100× oil immersion. Peripheral blood smear — 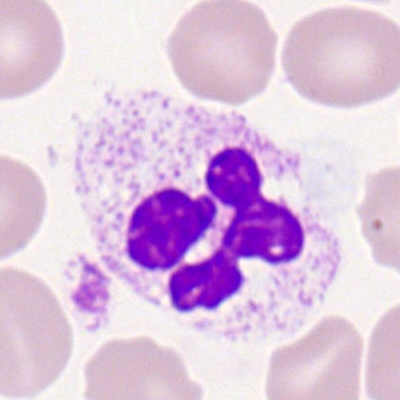

The cell shown is a segmented neutrophil.